Bone marrow smear.
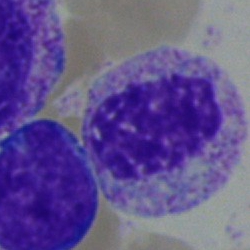{"cell_type": "myelocyte"}